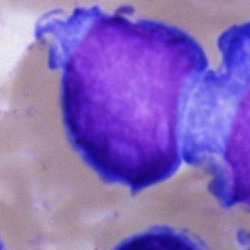
The cell shown is a blast.